Bone marrow aspirate smear
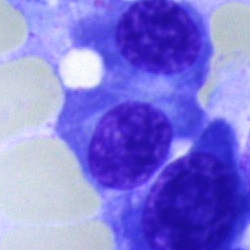Cell type — nucleated red blood cell.